Peripheral blood film.
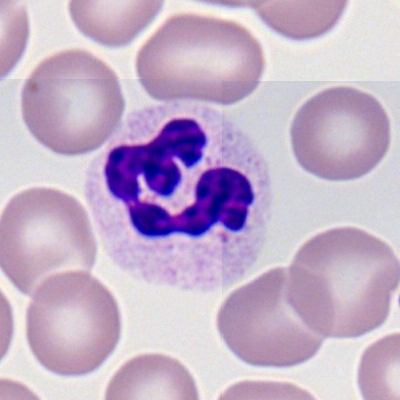 Q: What cell is this?
A: Segmented neutrophil.